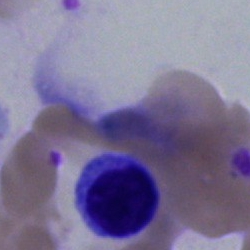
Impression — lymphocyte.